Bone marrow aspirate smear
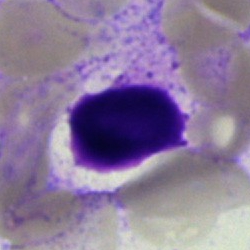

Q: What is shown here?
A: An artefact.